Bone marrow smear
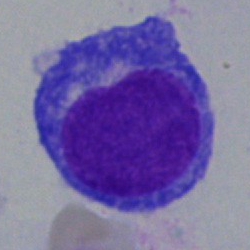Q: What type of cell is this?
A: A blast.